Bone marrow smear
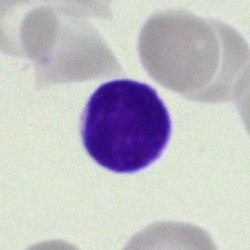 A lymphocyte.